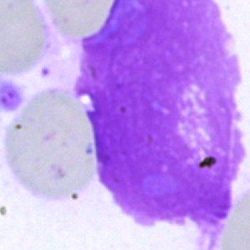

Bone marrow smear showing an artefact.